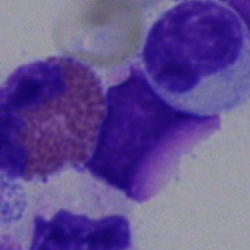 Q: What is shown here?
A: It is an eosinophilic granulocyte.